Single-cell crop. Bone marrow smear: 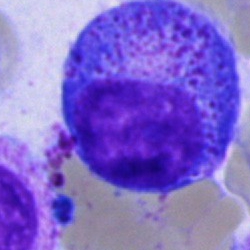Q: What cell is this?
A: It is a progranulocyte.